MGG-stained · bone marrow smear
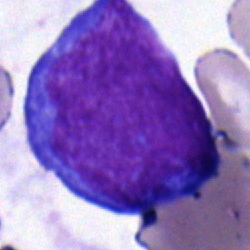
Classification: blast.